Cropped around one cell · bone marrow aspirate smear.
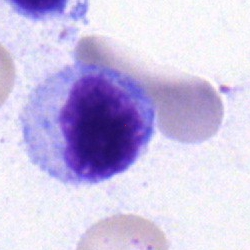
Specimen: bone marrow aspirate smear.
Cell type: lymphocyte.